Bone marrow smear:
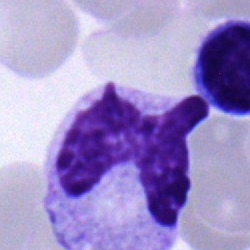

{"cell_type": "band-form neutrophil", "lineage": "myeloid"}